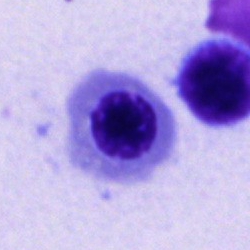 Showing an erythroblast.